Bone marrow aspirate smear — 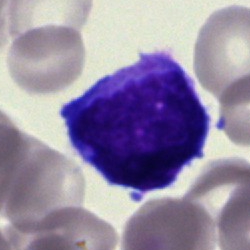
Q: What cell is this?
A: This is a blast cell.